Peripheral blood film:
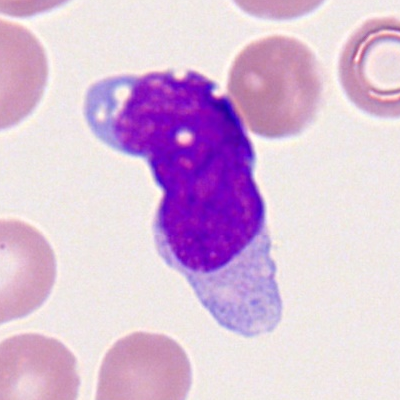 The cell shown is a monocyte.